Brightfield microscopy, 40× oil immersion · bone marrow smear:
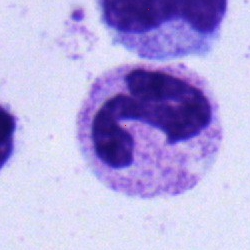 Q: What is the morphological classification of this cell?
A: It is a segmented neutrophil.